Bone marrow aspirate smear.
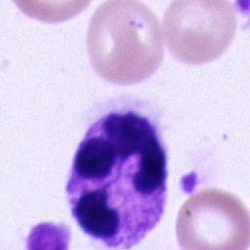Showing a neutrophil (segmented).